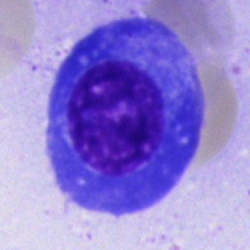 Morphology consistent with a plasmacyte.